Brightfield, 40× oil-immersion objective · 250×250 px · bone marrow aspirate smear.
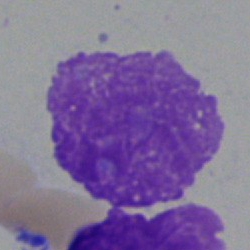

Showing an artifact.